Bone marrow aspirate smear:
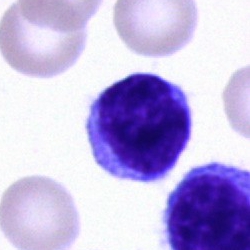

The cell shown is a lymphocyte.